Bone marrow aspirate smear.
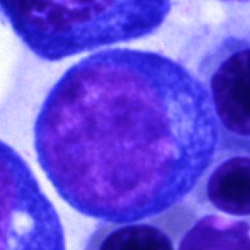 Cell type = pronormoblast.